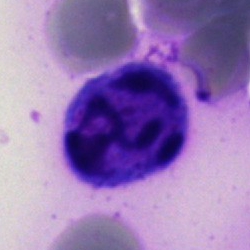

Impression → artifact.